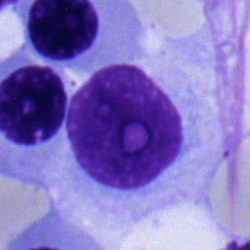 A lymphocyte on a bone marrow smear.